Bone marrow smear — 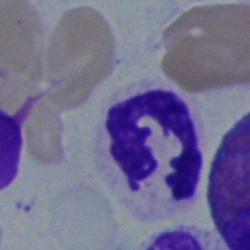Morphology — neutrophil (segmented).